Bone marrow aspirate smear: 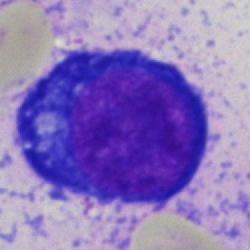 The classification is proerythroblast.